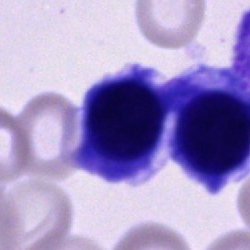 Morphology consistent with an unidentifiable cell.